Peripheral blood film. 400×400:
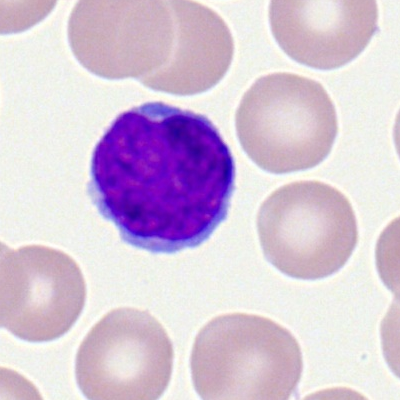
Q: Which cell type is shown here?
A: This is a lymphocyte.